Bone marrow smear.
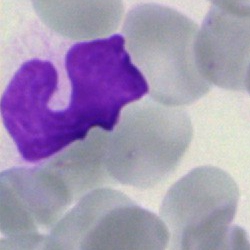
Artifact.